Peripheral blood smear:
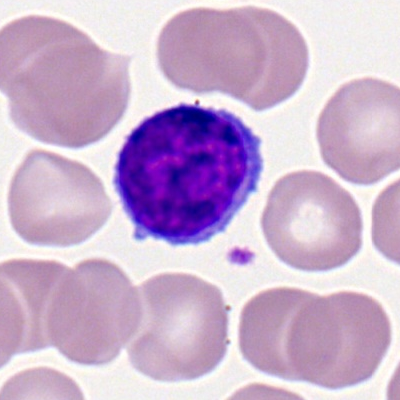 Impression — lymphocyte.